Bone marrow smear; cell of interest centered in the field: 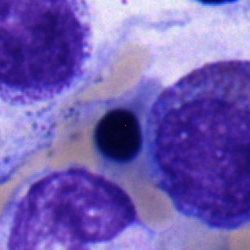
This is a nucleated red cell.